Single-cell crop; bone marrow aspirate smear: 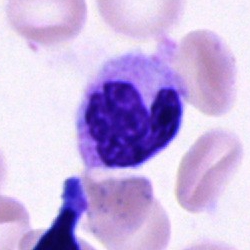

Specimen: bone marrow aspirate smear.
Morphological class: neutrophil (segmented).
Lineage: myeloid.